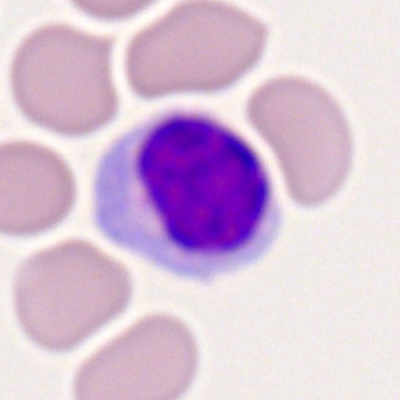

Typical lymphocyte.